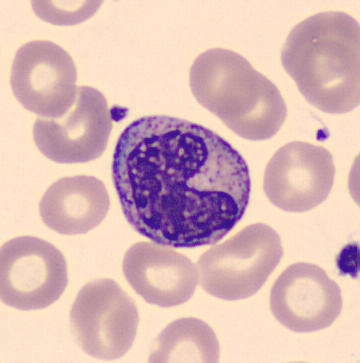

Specimen: peripheral blood film.
Cell: metamyelocyte.
Lineage: myeloid.
Imaged on a CellaVision DM96 analyser.